Bone marrow smear; single-cell crop.
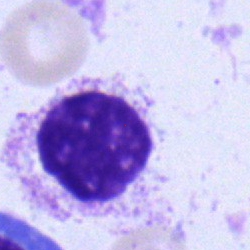
Morphology → myelocyte.